Bone marrow aspirate smear — 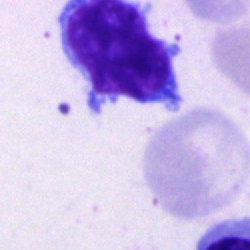
Specimen: bone marrow smear.
Classification: lymphocyte.
Lineage: lymphoid.